Bone marrow smear. Cropped around one cell:
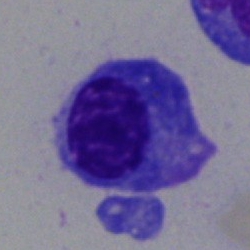
Q: What is the morphological classification of this cell?
A: It is a plasma cell.